Cell of interest centered in the field. Bone marrow aspirate smear.
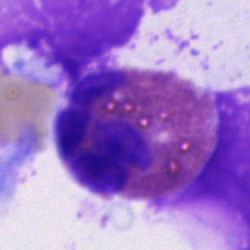
Eosinophil.